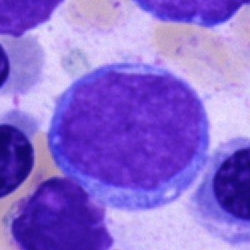Specimen: bone marrow smear.
Classification: blast cell.